Bone marrow smear
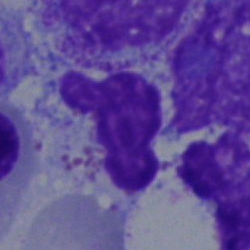 Specimen: bone marrow smear.
Cell type: artefact.